Cropped around one cell. Bone marrow aspirate smear.
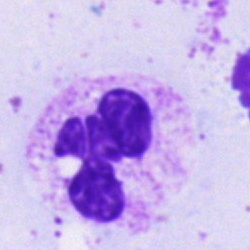

The cell shown is a neutrophil (segmented).